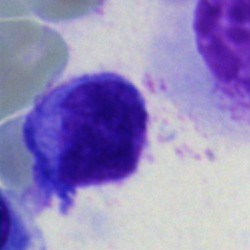 Classification = lymphocyte.